40× oil immersion · cell of interest centered in the field · bone marrow smear:
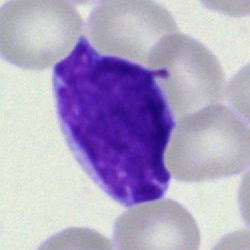The cell is blast.